Bone marrow aspirate smear; 250×250 px
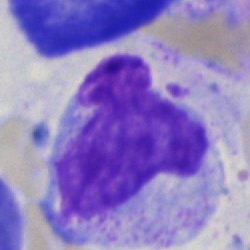An unidentifiable cell.